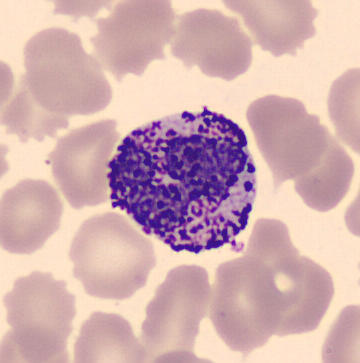Preparation: Peripheral blood smear.

Q: Identify the cell.
A: This is a basophilic granulocyte.